40× oil immersion. Bone marrow aspirate smear
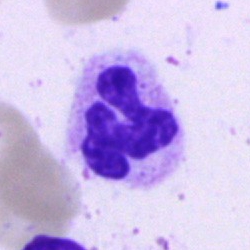Q: Identify the cell.
A: This is a segmented neutrophil.